Bone marrow smear.
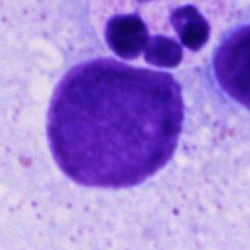
The cell type is artifact.